Bone marrow aspirate smear; May-Grünwald-Giemsa stain; 250 by 250 pixels: 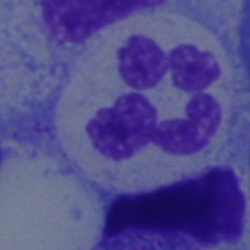 Showing a polymorphonuclear neutrophil.